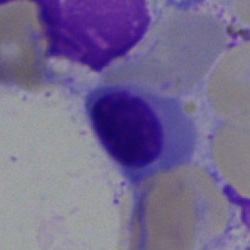

Cell type — erythroblast.